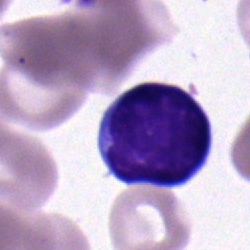Specimen: bone marrow smear.
Morphological class: lymphocyte.